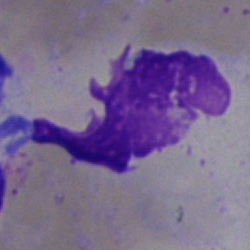

Specimen: bone marrow smear.
Cell type: artifact.